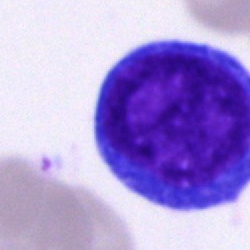
The morphological class is blast.